400×400 px; peripheral blood smear:
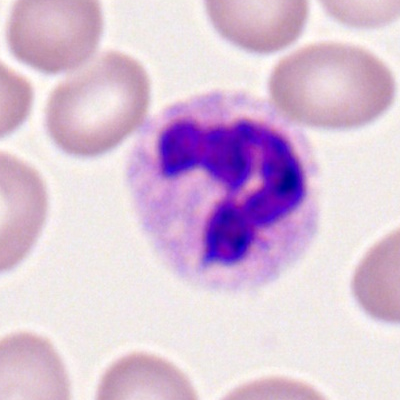 A segmented neutrophil.